Bone marrow aspirate smear
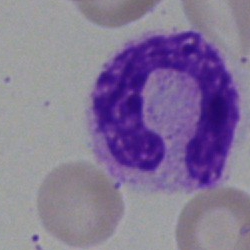

The cell shown is a segmented neutrophil.